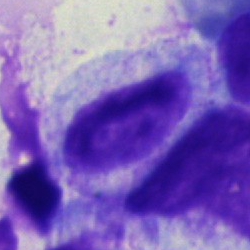
Impression — myelocyte.